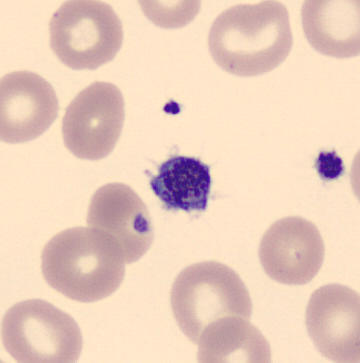
Morphology — thrombocyte.